40× oil immersion. 250×250 px. Bone marrow smear.
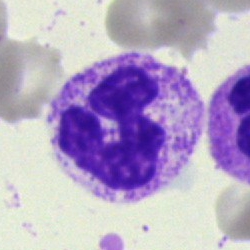Showing a neutrophil (segmented).